May-Grünwald-Giemsa stain · bone marrow aspirate smear · brightfield microscopy, 40× oil immersion — 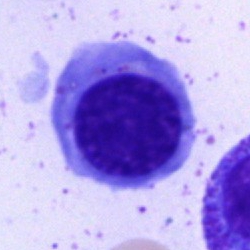

Normoblast.